40× oil immersion · MGG-stained · bone marrow smear
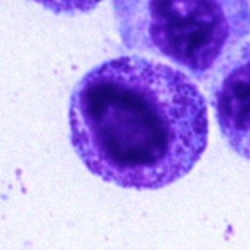 Showing a myelocyte.